Romanowsky stain; peripheral blood film; cropped around one cell: 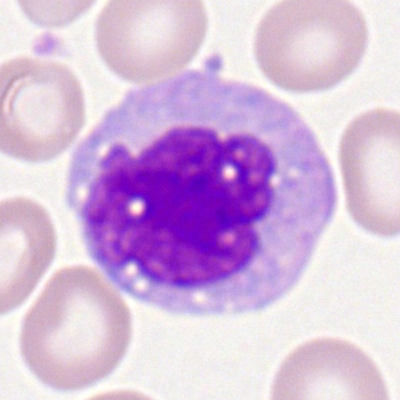

Specimen: peripheral blood film.
Cell: monocyte.
Lineage: myeloid.